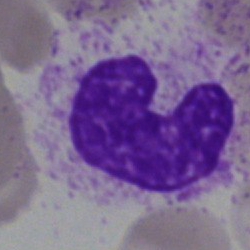
Q: What is the morphological classification of this cell?
A: A neutrophil (band).